Bone marrow aspirate smear.
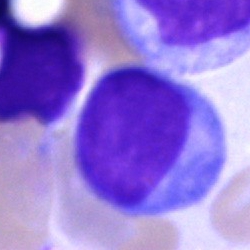Morphology consistent with a blast.